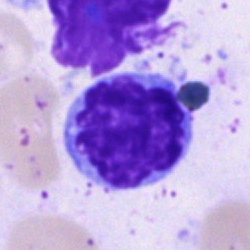

Cell type = lymphocyte.